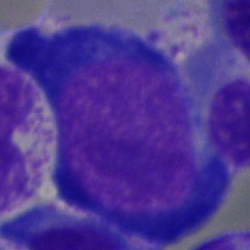
Morphological class = pronormoblast.